Bone marrow smear: 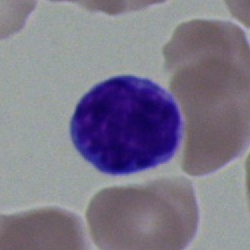{"cell_type": "lymphocyte"}